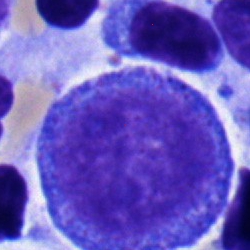This is a progranulocyte.